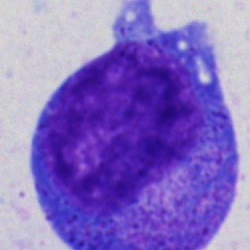
Specimen: bone marrow aspirate smear.
Cell type: promyelocyte.
Lineage: myeloid.